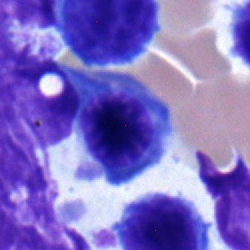Specimen: bone marrow smear.
Cell: erythroblast.
Lineage: erythroid.